Bone marrow aspirate smear:
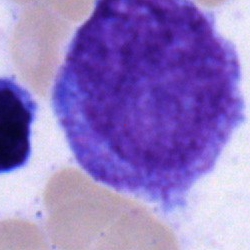 The cell type is blast.